Bone marrow aspirate smear
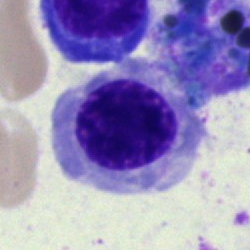
Morphology → erythroblast.